Bone marrow smear; image size 250×250: 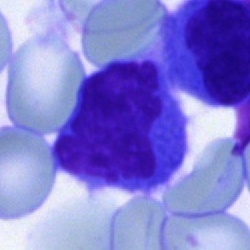 Q: Which cell type is shown here?
A: This is a lymphocyte.